Bone marrow smear · Pappenheim-stained · brightfield, 40× oil-immersion objective — 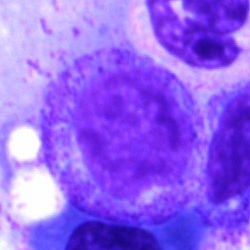Q: What cell is this?
A: This is an erythroblast.